Bone marrow aspirate smear · May-Grünwald-Giemsa stain: 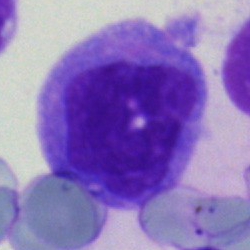
Morphology consistent with a blast cell.